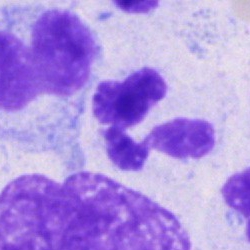A segmented neutrophil on a bone marrow smear.